Bone marrow aspirate smear. 250×250 px.
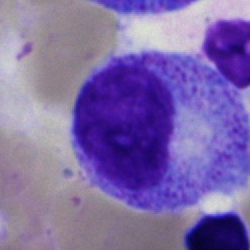
{"cell_type": "myelocyte"}